40× oil immersion. Bone marrow aspirate smear: 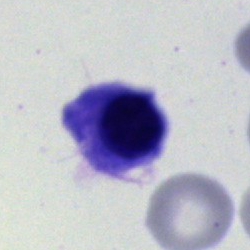
Impression — nucleated red cell.